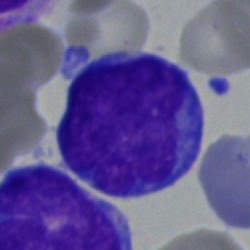
{"cell_type": "blast cell"}